Brightfield, 40× oil-immersion objective. Bone marrow smear
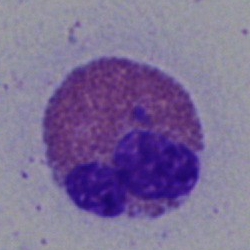
Q: What type of cell is this?
A: It is an eosinophilic granulocyte.